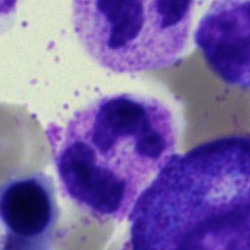Morphological class — segmented neutrophil.